MGG-stained · bone marrow smear.
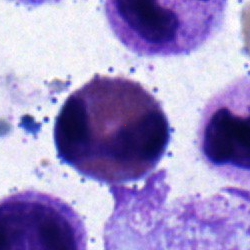
The cell type is eosinophil.